Bone marrow aspirate smear: 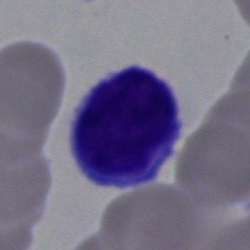 Morphology → lymphocyte.